Peripheral blood film; 100× oil immersion; 400×400 px — 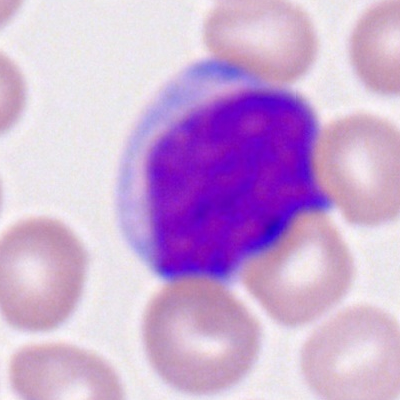

Specimen: peripheral blood smear.
Morphological class: myeloid blast.
Lineage: myeloid.